Bone marrow smear.
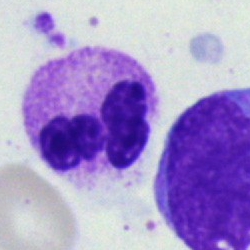Neutrophil (segmented).